May-Grünwald-Giemsa/Pappenheim stain; bone marrow smear.
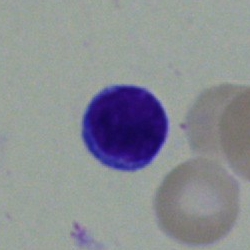Showing a lymphocyte.